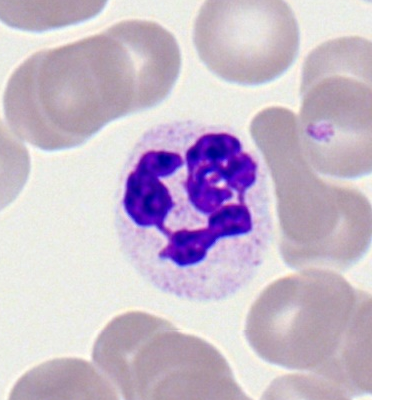
The cell type is segmented neutrophil.